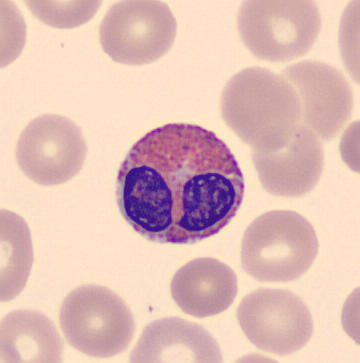 Specimen: peripheral blood film.
Cell: eosinophilic granulocyte. Image: 360×363 px.